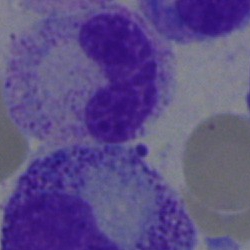Morphological class: band-form neutrophil.